Bone marrow smear; 40× objective, oil immersion; cropped around one cell — 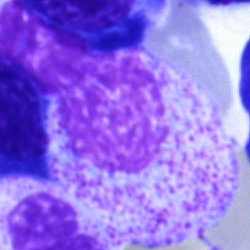 Specimen: bone marrow aspirate smear.
Cell type: myelocyte.